Peripheral blood smear:
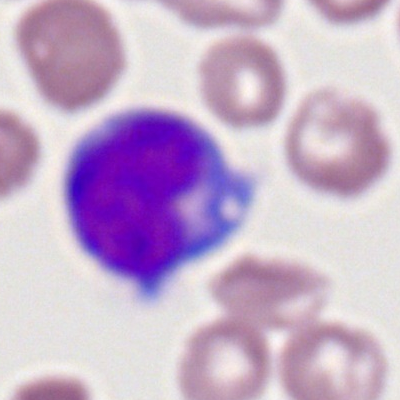
A monocyte.